Peripheral blood film; cropped around one cell.
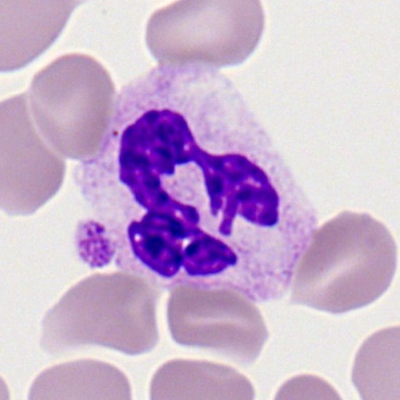
{"cell_type": "segmented neutrophil"}